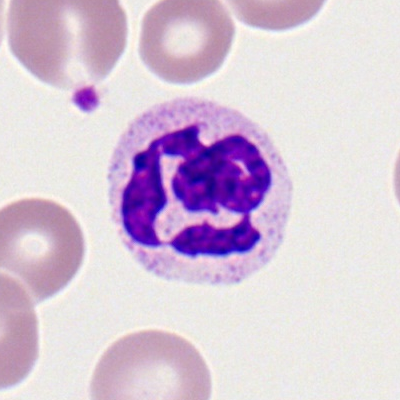Q: What is the morphological classification of this cell?
A: Segmented neutrophil.